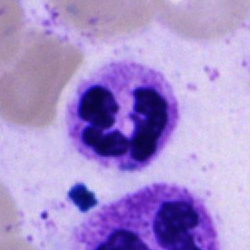

Q: What cell is this?
A: This is a polymorphonuclear neutrophil.